250×250 · bone marrow smear.
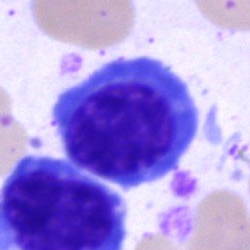
Specimen: bone marrow smear.
Cell type: erythroblast.
Lineage: erythroid.